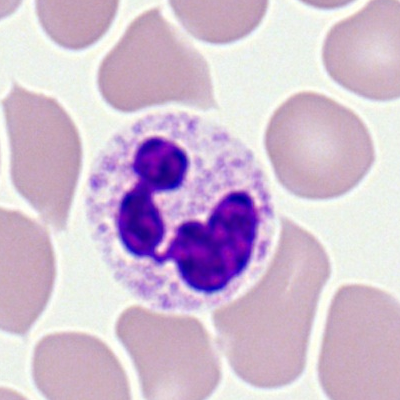Morphology → neutrophil (segmented).